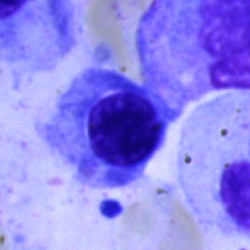 Morphology consistent with a nucleated red cell.